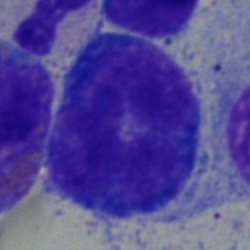 Specimen: bone marrow aspirate smear.
Cell type: blast.